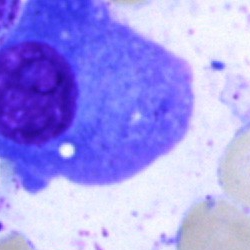
Specimen: bone marrow smear.
Cell type: plasma cell.